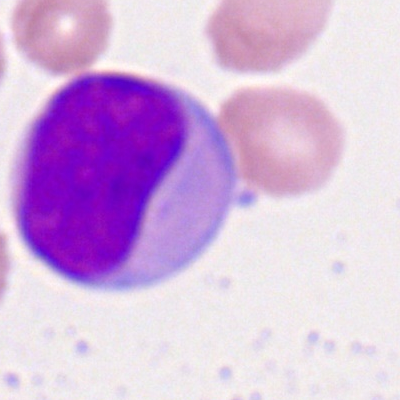 Peripheral blood film, cell at the center — myeloid blast.